100× oil immersion, 14.14 px/µm. Single-cell crop. Peripheral blood film
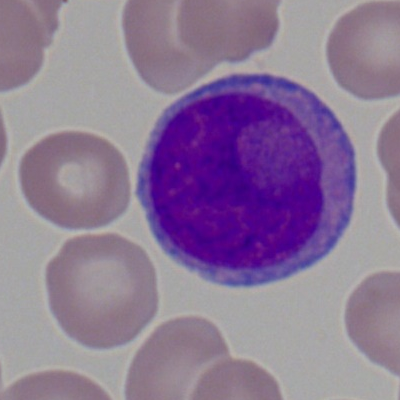

Impression → myeloid blast.